Bone marrow smear
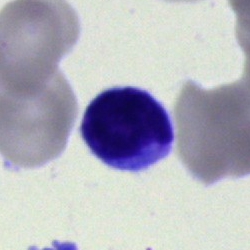 Cell type — blast.